250×250 px. Bone marrow smear
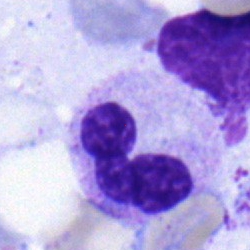Impression → segmented neutrophil.